Bone marrow aspirate smear · cropped around one cell: 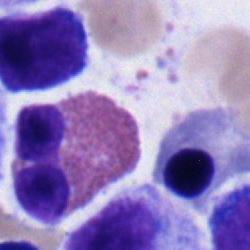 Q: Identify the cell.
A: An eosinophil.